May-Grünwald-Giemsa stain; bone marrow aspirate smear; 250×250 px.
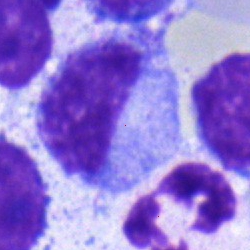

Morphology consistent with a metamyelocyte.